Bone marrow smear. Single-cell crop. MGG-stained.
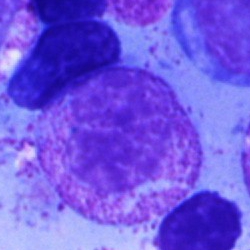

Specimen: bone marrow smear.
Classification: myelocyte.
Lineage: myeloid.